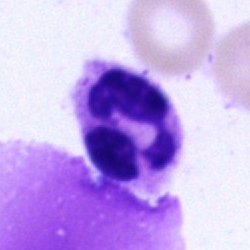 Impression — polymorphonuclear neutrophil.